Bone marrow aspirate smear; 40× objective, oil immersion:
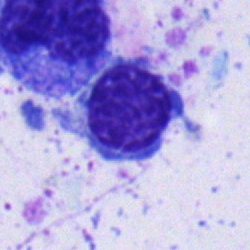
Showing a lymphocyte.